Pappenheim-stained · 40× oil immersion · bone marrow smear.
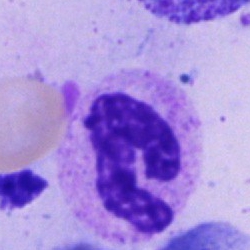
Morphology consistent with a polymorphonuclear neutrophil.